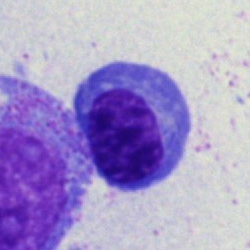Cell type: erythroblast.